Bone marrow aspirate smear; 40× objective, oil immersion:
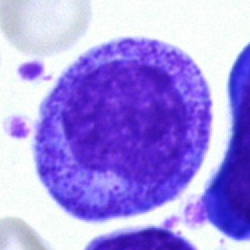

{"cell_type": "myelocyte"}